Peripheral blood film: 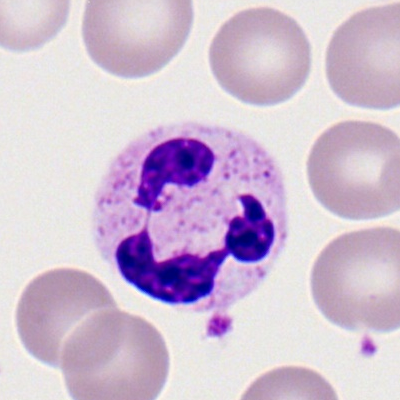 Impression — segmented neutrophil.